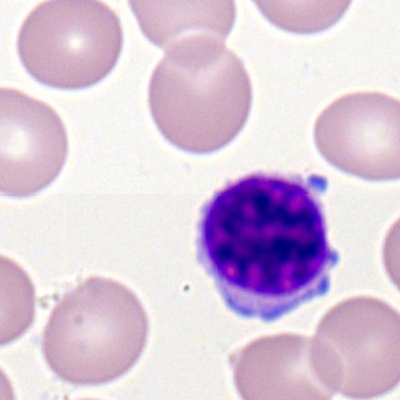 Impression → typical lymphocyte.